Bone marrow aspirate smear
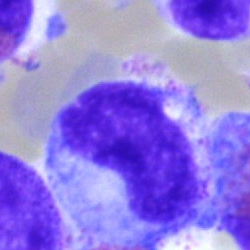

A metamyelocyte.